Bone marrow aspirate smear
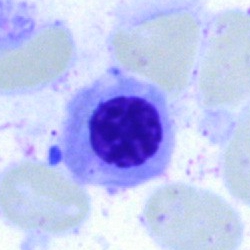

Specimen: bone marrow aspirate smear.
Cell type: nucleated red cell.